Bone marrow aspirate smear · May-Grünwald-Giemsa stain: 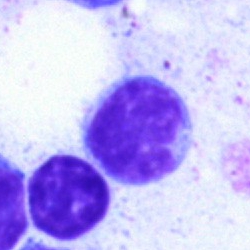 The morphological class is lymphocyte.